MGG-stained; bone marrow aspirate smear; cell of interest centered in the field — 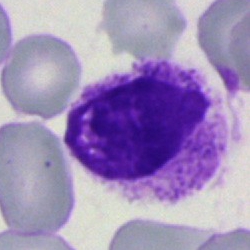
An artifact.